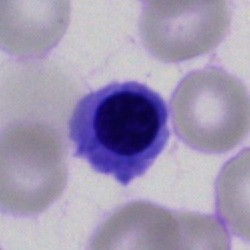

Bone marrow smear showing a nucleated red blood cell.